Brightfield, 40× oil-immersion objective. Bone marrow aspirate smear — 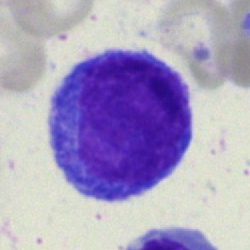
Showing a blast.